Bone marrow aspirate smear · 250×250
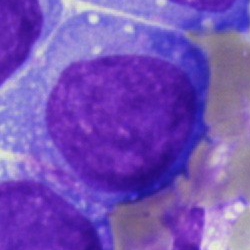
Cell type = blast.